May-Grünwald-Giemsa stain. Bone marrow smear: 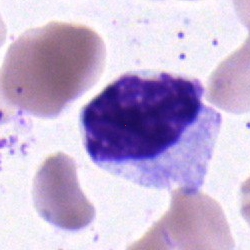 Cell = myelocyte.